250×250; field centered on one cell; bone marrow smear
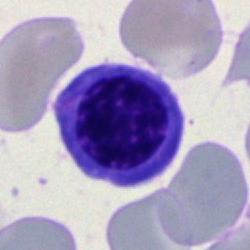 Specimen: bone marrow aspirate smear.
Cell: nucleated red cell.